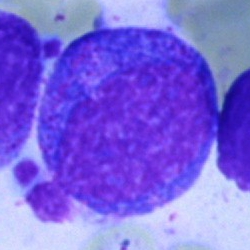

Q: What cell is this?
A: A progranulocyte.